Bone marrow aspirate smear · 250 by 250 pixels.
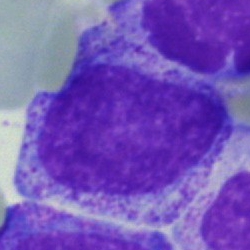Cell type: progranulocyte.